Bone marrow smear
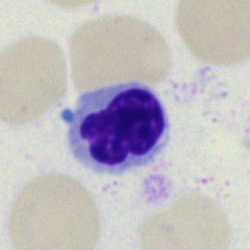
This is a nucleated red blood cell.